Bone marrow aspirate smear. May-Grünwald-Giemsa stain: 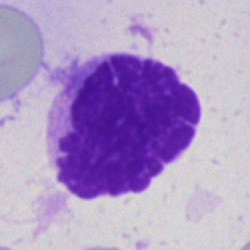

Artifact.